Cell of interest centered in the field. 250×250. Bone marrow smear: 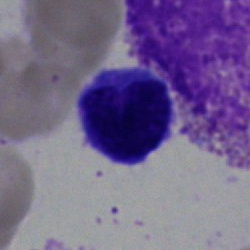The cell shown is a lymphocyte.